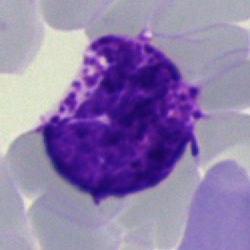 Showing a basophil.